Cropped around one cell · May-Grünwald-Giemsa stain · bone marrow aspirate smear: 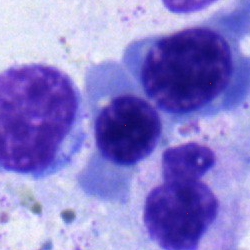 {"cell_type": "erythroblast", "lineage": "erythroid"}